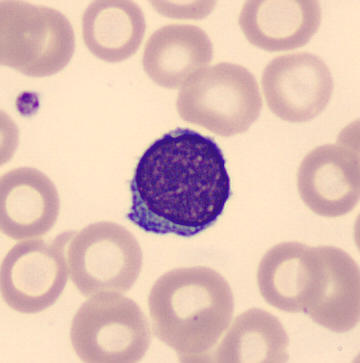
Q: What is shown here?
A: It is a lymphocyte.